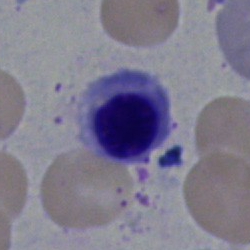
Specimen: bone marrow smear.
Classification: nucleated red cell.